40× oil immersion. Bone marrow smear — 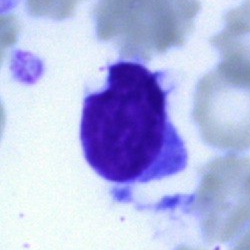Impression — lymphocyte.